Bone marrow aspirate smear · 40× oil immersion
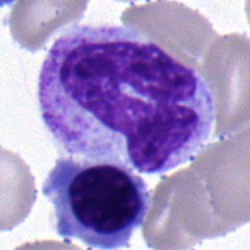 Impression → band-form neutrophil.